Bone marrow aspirate smear; 40× objective, oil immersion; 250×250 px: 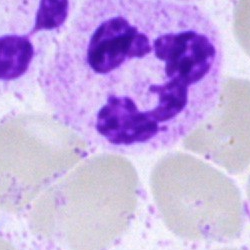

Morphology consistent with a segmented neutrophil.